Bone marrow aspirate smear. 250 by 250 pixels. 40× objective, oil immersion
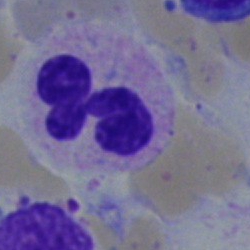
Morphology consistent with a polymorphonuclear neutrophil.